Bone marrow aspirate smear.
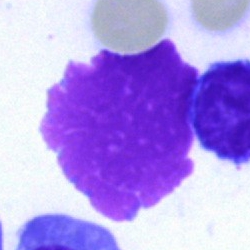
Showing an artifact.